Bone marrow aspirate smear:
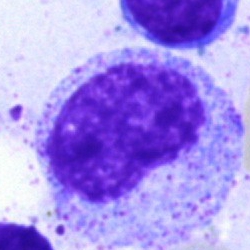Morphology consistent with a metamyelocyte.